Bone marrow aspirate smear; brightfield, 40× oil-immersion objective.
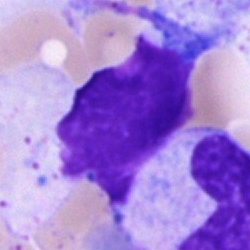Specimen: bone marrow smear.
Cell: artefact.